Bone marrow smear — 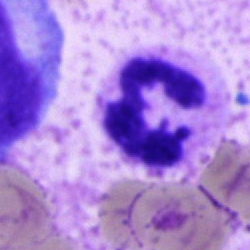
Q: What is the morphological classification of this cell?
A: It is a neutrophil (segmented).